Bone marrow aspirate smear: 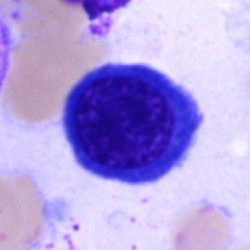

Nucleated red cell.